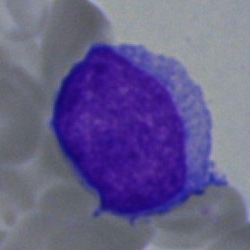

Single-cell crop from a bone marrow smear: blast.